Bone marrow smear: 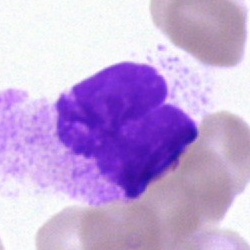 Specimen: bone marrow smear.
Cell: artifact.